Bone marrow aspirate smear: 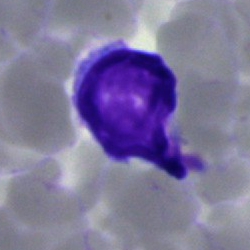

Cell: lymphocyte.